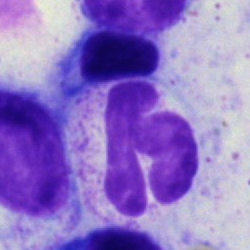

Specimen: bone marrow aspirate smear.
Classification: polymorphonuclear neutrophil.
Lineage: myeloid.